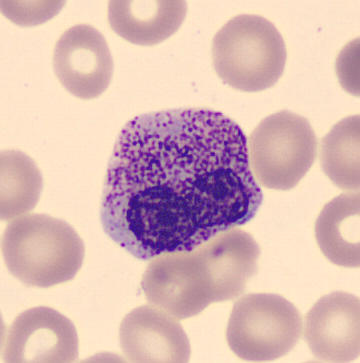Impression → metamyelocyte.